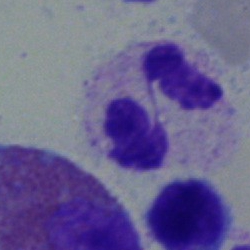Q: Identify the cell.
A: It is a polymorphonuclear neutrophil.